Bone marrow smear — 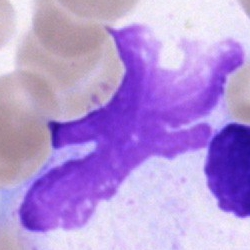

Specimen: bone marrow aspirate smear.
Classification: unidentifiable cell.